Bone marrow smear:
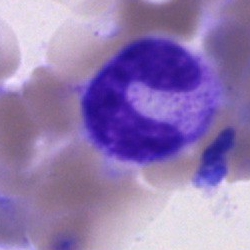Q: What is shown here?
A: It is a stab cell.